Bone marrow aspirate smear. Pappenheim-stained
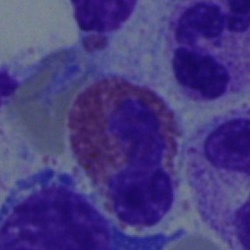 This is an eosinophil.